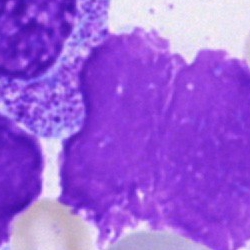 An artifact.